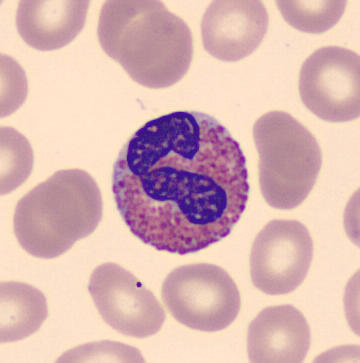

Eosinophilic granulocyte.

Preparation: Peripheral blood film.